Bone marrow aspirate smear:
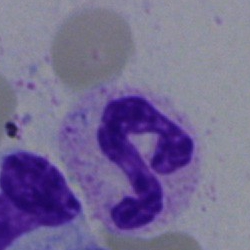 The morphological class is neutrophil (segmented).